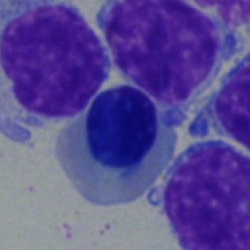

{"cell_type": "nucleated red cell", "lineage": "erythroid"}